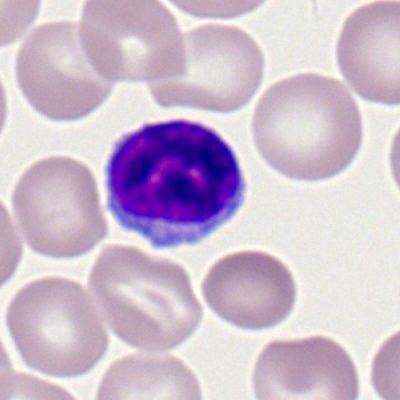 Q: What is the morphological classification of this cell?
A: Lymphocyte.